Cell of interest centered in the field; bone marrow smear: 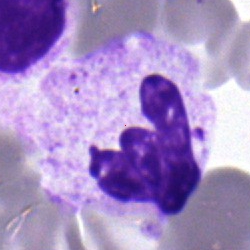 Morphological class — neutrophil (segmented).